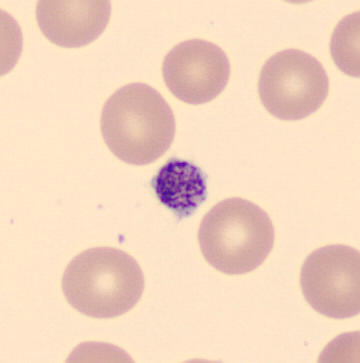
The classification is platelet.

May-Grünwald-Giemsa-stained. Peripheral blood film.